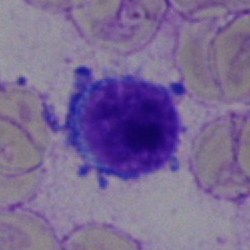

Impression — lymphocyte.